100× oil immersion. Romanowsky-type stain. Peripheral blood smear — 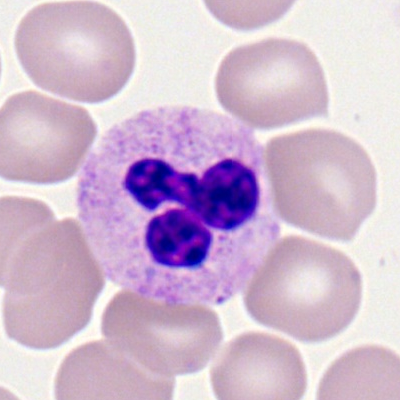

Q: Which cell type is shown here?
A: A neutrophil (segmented).